Bone marrow aspirate smear: 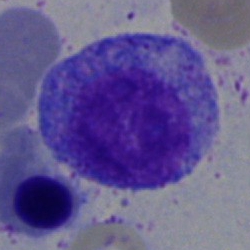 {"cell_type": "progranulocyte", "lineage": "myeloid"}